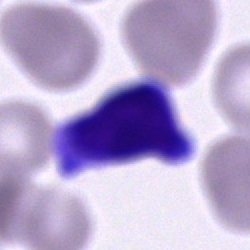
Cell = unidentifiable cell.